Bone marrow smear:
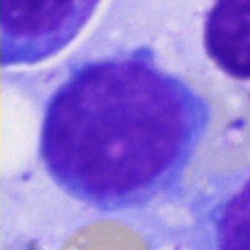
Cell type — blast.